Bone marrow smear
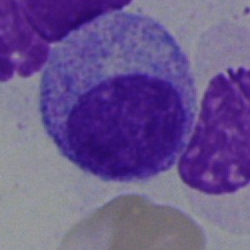

Morphology consistent with a myelocyte.